Bone marrow aspirate smear
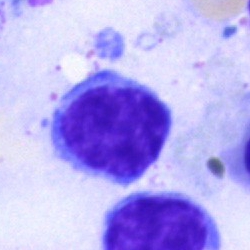

Impression — lymphocyte.